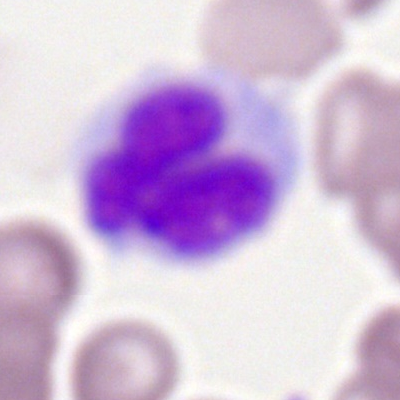
Specimen: peripheral blood smear.
Classification: monocyte.